250×250 px · bone marrow smear: 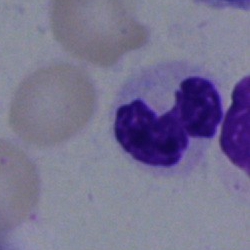
Cell type: polymorphonuclear neutrophil.